Bone marrow aspirate smear:
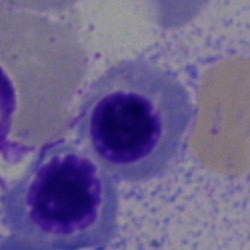
Morphological class — erythroblast.